250×250. Bone marrow smear: 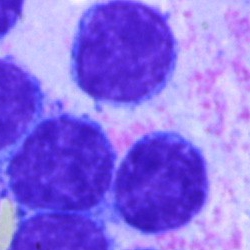

Lymphocyte.